Bone marrow smear:
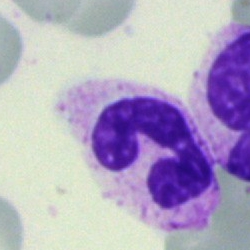A segmented neutrophil.